Bone marrow smear.
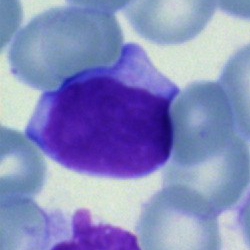 Classification = lymphocyte.